Peripheral blood smear · CellaVision DM96 digital cell image · 360 by 363 pixels:
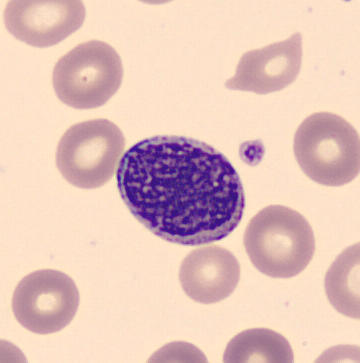A myelocyte.